Bone marrow smear. Brightfield, 40× oil-immersion objective — 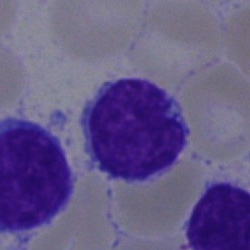 The cell shown is a lymphocyte.